Bone marrow smear.
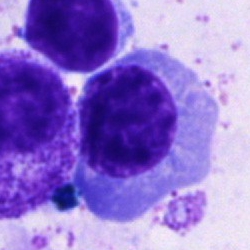

Nucleated red blood cell.